40× oil immersion; bone marrow smear; May-Grünwald-Giemsa/Pappenheim stain:
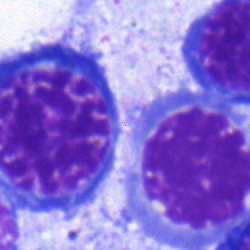
Specimen: bone marrow aspirate smear.
Classification: normoblast.